Image size 400×400 · peripheral blood smear — 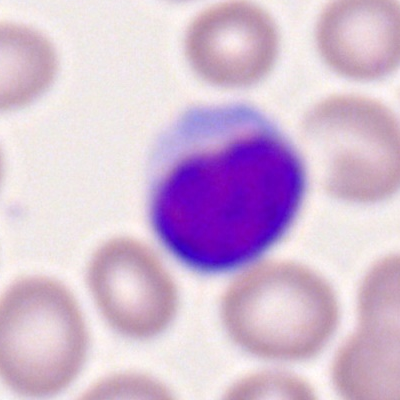 The cell is lymphocyte.